Bone marrow aspirate smear; field centered on one cell:
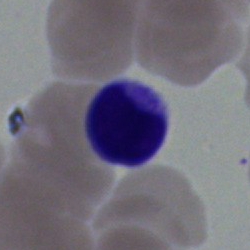
Q: What is shown here?
A: It is a lymphocyte.